Image size 400×400; peripheral blood film
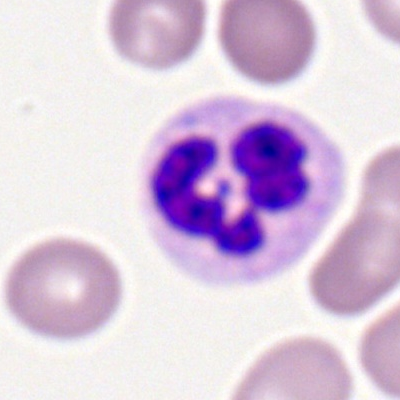 Q: What cell is this?
A: Polymorphonuclear neutrophil.